Image size 250×250. Bone marrow smear. Pappenheim-stained
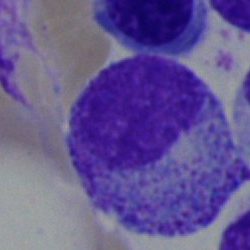 Cell type = myelocyte.